Peripheral blood smear; field centered on one cell.
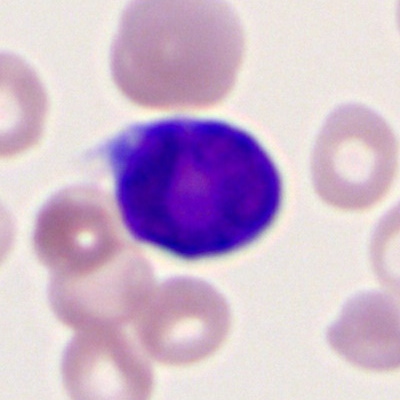

The morphological class is myeloid blast.